Image size 250×250; bone marrow aspirate smear
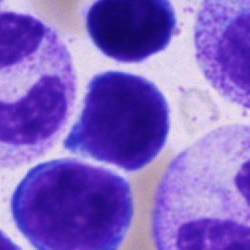
Morphological class = lymphocyte.